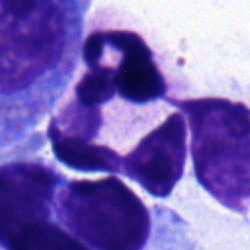
Morphology — segmented neutrophil.